May-Grünwald-Giemsa/Pappenheim stain; bone marrow smear
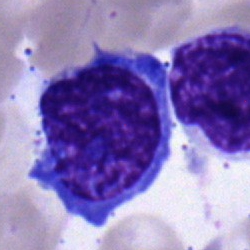 Cell type — nucleated red blood cell.